Cropped around one cell; bone marrow smear
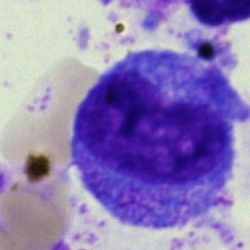
Impression — progranulocyte.